Bone marrow aspirate smear: 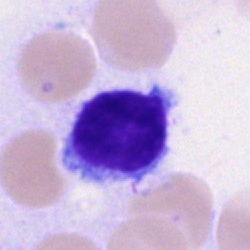Morphology — lymphocyte.